Bone marrow aspirate smear: 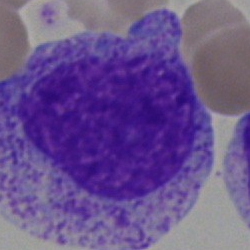
Q: Which cell type is shown here?
A: A promyelocyte.